Bone marrow aspirate smear; 250×250
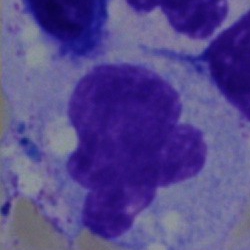This is an artifact.